Bone marrow smear
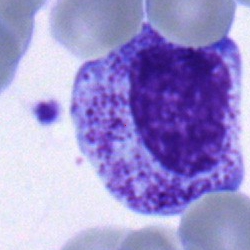Morphology consistent with a myelocyte.